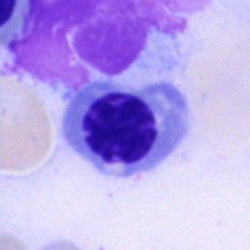Cell = erythroblast.